40× oil immersion; bone marrow smear: 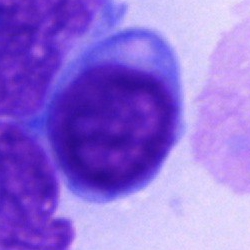 Blast.